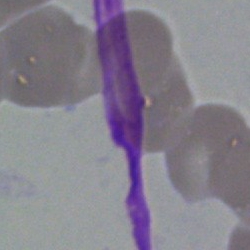

Morphology → artefact.